Bone marrow aspirate smear: 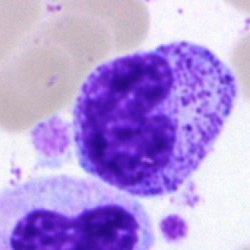Specimen: bone marrow aspirate smear.
Cell: metamyelocyte.